Bone marrow aspirate smear
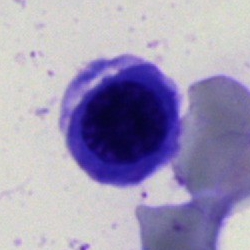

{"cell_type": "normoblast"}